Bone marrow aspirate smear.
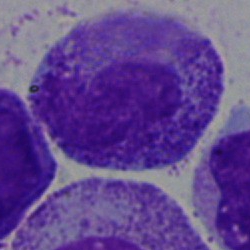
The cell type is blast.